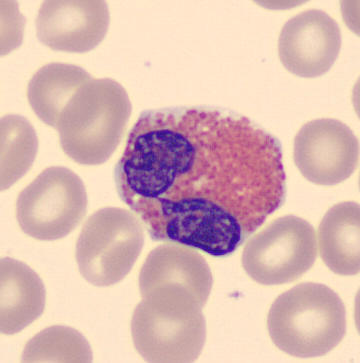
An eosinophilic granulocyte. Peripheral blood smear.